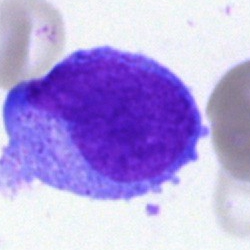
Specimen: bone marrow aspirate smear.
Classification: blast cell.